Bone marrow smear: 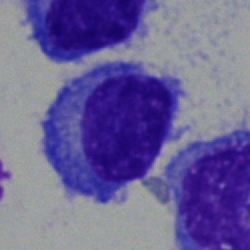 Specimen: bone marrow aspirate smear.
Classification: plasma cell.